Bone marrow aspirate smear; image size 250×250: 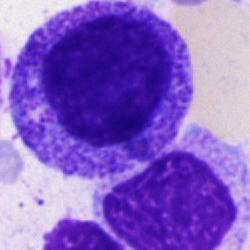 Cell at the center identified as a progranulocyte.